Bone marrow smear.
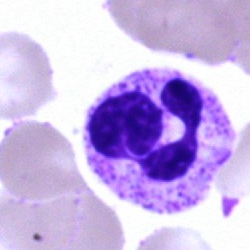Impression → segmented neutrophil.